Single-cell crop; bone marrow aspirate smear — 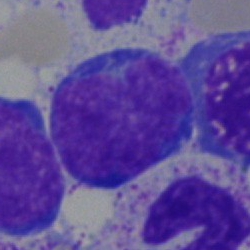

Classification = lymphocyte.